Bone marrow aspirate smear. 250×250 px.
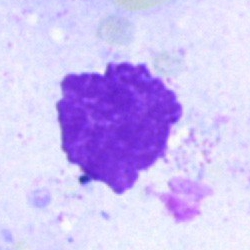Cell at the center identified as an artefact.